Bone marrow aspirate smear.
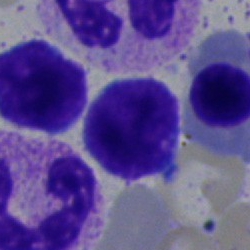

Specimen: bone marrow smear.
Classification: lymphocyte.